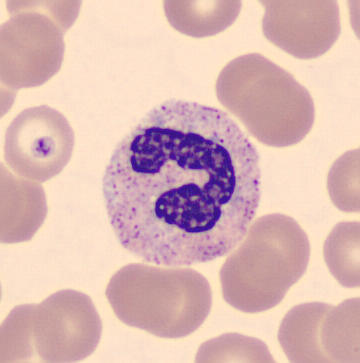

Stab cell. Imaged on a CellaVision DM96 analyser. Peripheral blood smear.